Image size 250×250; bone marrow smear — 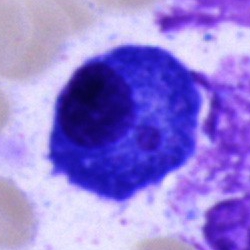 The cell type is plasma cell.